Bone marrow smear: 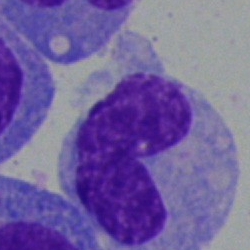 A monocyte.